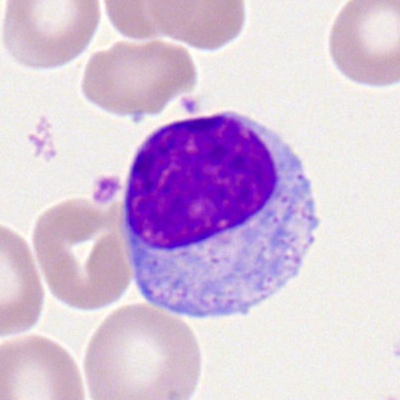
Showing a lymphocyte.